40× oil immersion. Bone marrow smear:
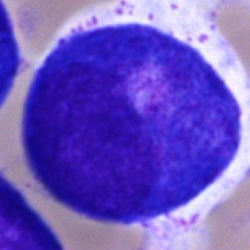
Q: What cell is this?
A: This is a progranulocyte.